Bone marrow smear.
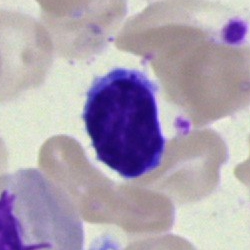
Cell: lymphocyte.